Bone marrow aspirate smear — 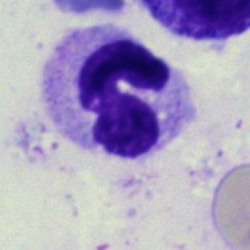 Cell at the center identified as a neutrophil (segmented).